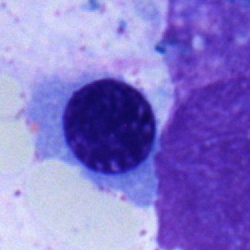

A nucleated red blood cell.